Bone marrow smear; 40× oil immersion
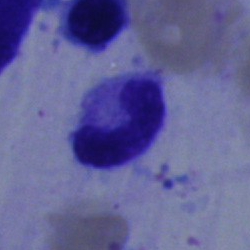Cell: band neutrophil.